Cell of interest centered in the field; bone marrow smear.
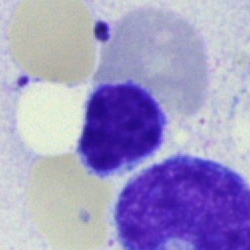
Morphology → lymphocyte.